Bone marrow aspirate smear. 40× objective, oil immersion: 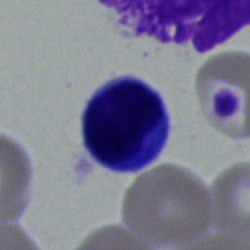

Q: Identify the cell.
A: A lymphocyte.